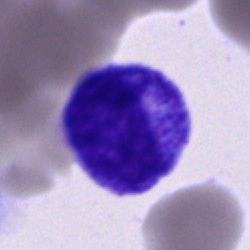 Classification — progranulocyte.